Bone marrow smear. Cell of interest centered in the field:
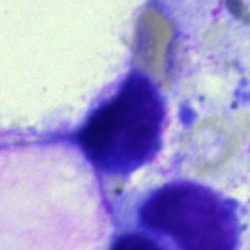

{"cell_type": "artifact"}